Bone marrow aspirate smear; Pappenheim-stained
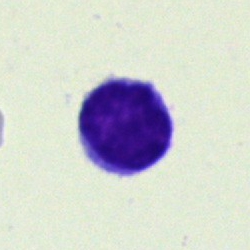Q: What is shown here?
A: It is a lymphocyte.